Bone marrow aspirate smear:
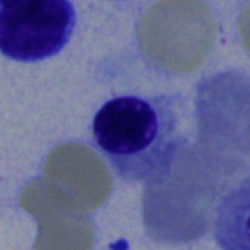 The cell type is erythroblast.